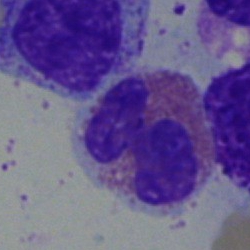{"cell_type": "eosinophil"}